Bone marrow smear · May-Grünwald-Giemsa/Pappenheim stain
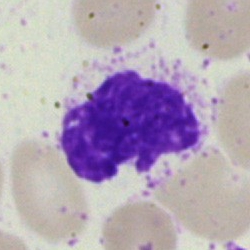Cell at the center identified as an artifact.